100× objective, oil immersion. Peripheral blood smear — 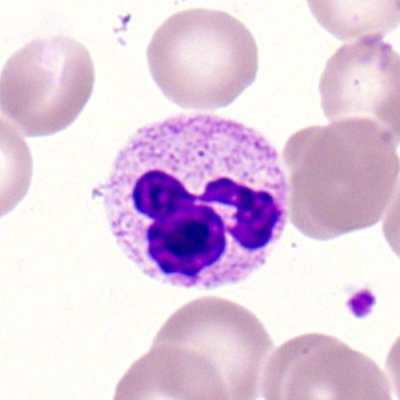Cell type: segmented neutrophil.